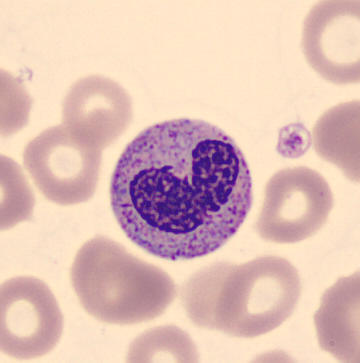Preparation: Peripheral blood film. CellaVision DM96.

This is a band-form neutrophil.